Bone marrow smear; cropped around one cell
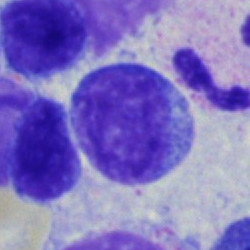
Impression — lymphocyte.